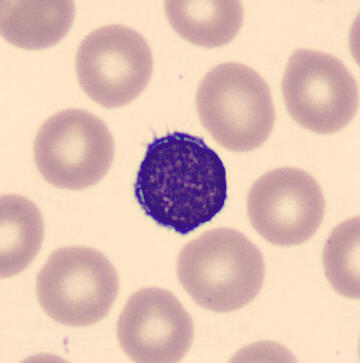 Cell at the center identified as a lymphocyte.